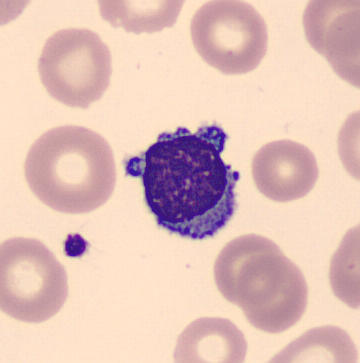 Showing a lymphocyte.

Peripheral blood smear.